Bone marrow smear: 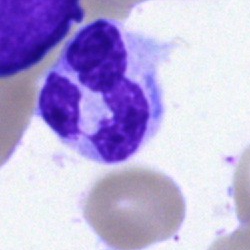 Morphology consistent with a neutrophil (segmented).